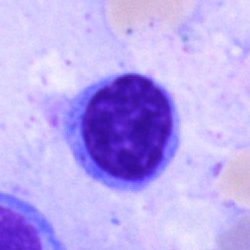
Morphological class — lymphocyte.